Bone marrow smear. Cell of interest centered in the field:
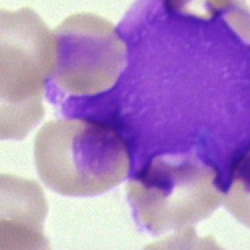 An artifact.